Bone marrow smear
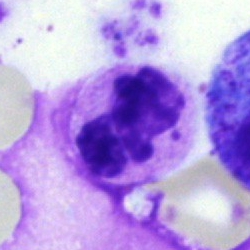

This is a polymorphonuclear neutrophil.